Bone marrow smear. Brightfield microscopy, 40× oil immersion — 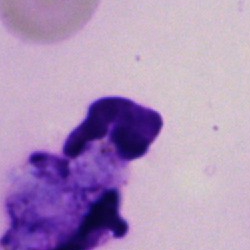

Q: What is shown here?
A: It is an artifact.